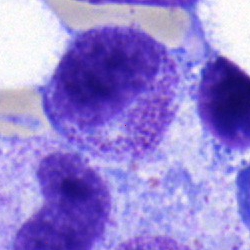

The classification is myelocyte.